Bone marrow aspirate smear — 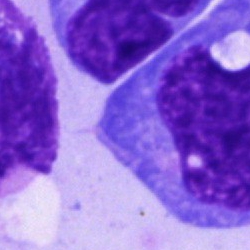
Q: What type of cell is this?
A: This is a blast cell.